Bone marrow smear: 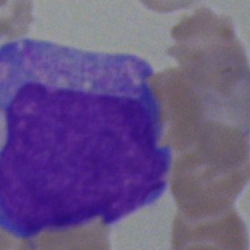Showing a blast.